MGG-stained · bone marrow aspirate smear: 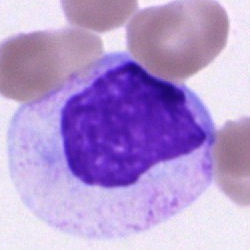Cell type = unidentifiable cell.